Bone marrow smear: 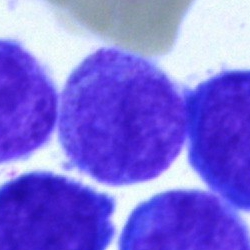
Q: What is the morphological classification of this cell?
A: A blast cell.